250×250 px · bone marrow aspirate smear
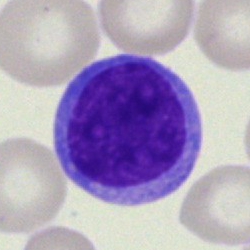 Q: Identify the cell.
A: It is a lymphocyte.